Brightfield, 40× oil-immersion objective. Bone marrow aspirate smear
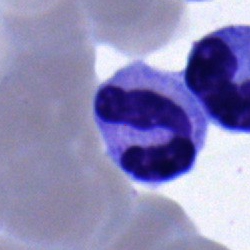
Cell at the center identified as a segmented neutrophil.